Bone marrow aspirate smear: 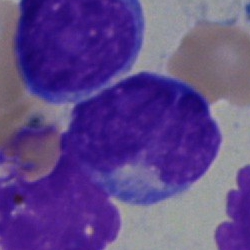

Showing a blast.